Bone marrow smear.
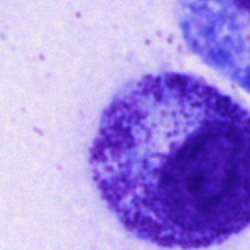 Morphological class — promyelocyte.